Bone marrow aspirate smear
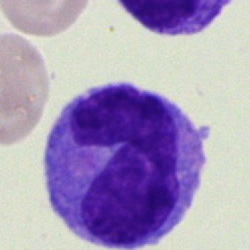
Q: Which cell type is shown here?
A: A monocyte.